Bone marrow aspirate smear — 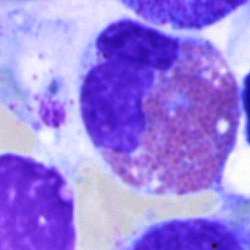

Morphology — eosinophilic granulocyte.